250 by 250 pixels. Single-cell crop. Bone marrow smear — 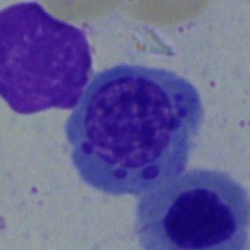Q: What is the morphological classification of this cell?
A: It is a blast.